Bone marrow smear; brightfield, 40× oil-immersion objective
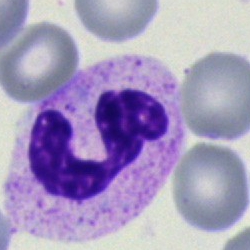
Q: What cell is this?
A: Polymorphonuclear neutrophil.